Brightfield microscopy, 40× oil immersion. May-Grünwald-Giemsa/Pappenheim stain. Bone marrow aspirate smear
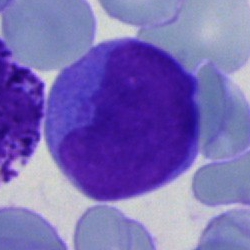
Specimen: bone marrow smear.
Cell type: blast.